Bone marrow smear:
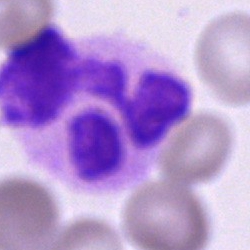 Specimen: bone marrow aspirate smear.
Classification: segmented neutrophil.
Lineage: myeloid.